Bone marrow smear:
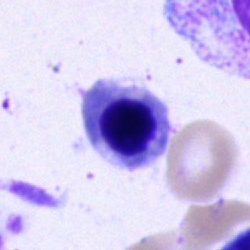
Q: What is the morphological classification of this cell?
A: It is a nucleated red blood cell.